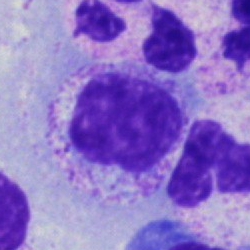

Classification: myelocyte.